Field centered on one cell; 40× objective, oil immersion; bone marrow smear.
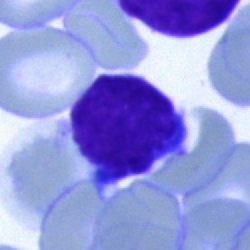

Showing a lymphocyte.